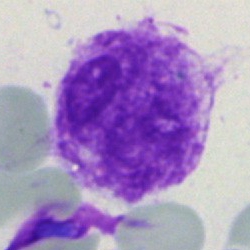 Morphology — artefact.